May-Grünwald-Giemsa/Pappenheim stain. Bone marrow aspirate smear — 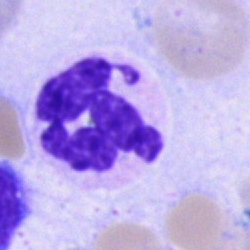

Cell at the center identified as a polymorphonuclear neutrophil.